40× oil immersion; MGG-stained; bone marrow aspirate smear:
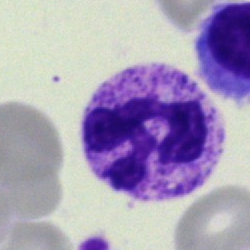

Showing a segmented neutrophil.